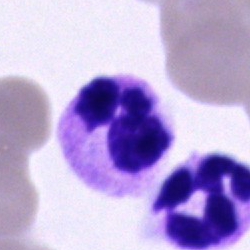

Polymorphonuclear neutrophil.